Bone marrow aspirate smear · field centered on one cell · May-Grünwald-Giemsa stain: 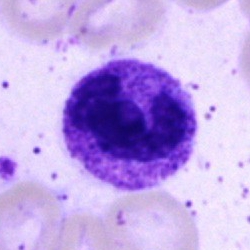 Specimen: bone marrow smear.
Cell: segmented neutrophil.
Lineage: myeloid.